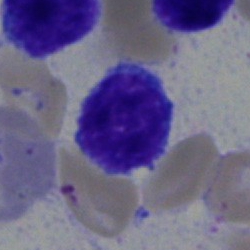Impression — lymphocyte.